MGG-stained · bone marrow aspirate smear · 250 by 250 pixels — 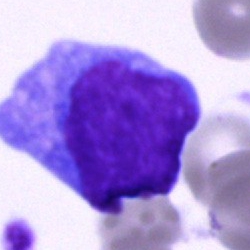Morphology → blast.